Bone marrow smear — 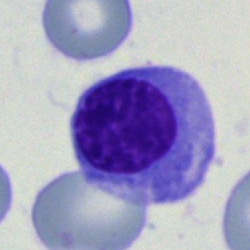

Q: What type of cell is this?
A: A nucleated red blood cell.